Bone marrow smear; 40× objective, oil immersion; May-Grünwald-Giemsa stain: 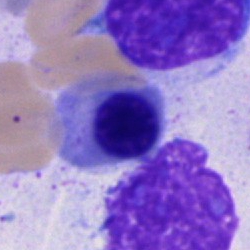 {"cell_type": "erythroblast", "lineage": "erythroid"}